Bone marrow aspirate smear.
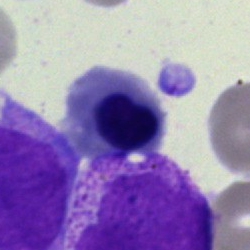This is a nucleated red blood cell.